Bone marrow aspirate smear. 40× oil immersion.
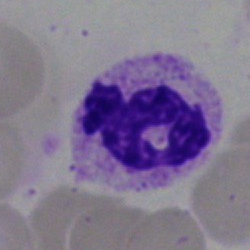Q: What is the morphological classification of this cell?
A: It is a segmented neutrophil.